Bone marrow smear. Single-cell crop: 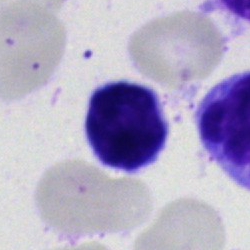

Q: What cell is this?
A: It is a lymphocyte.